Bone marrow aspirate smear: 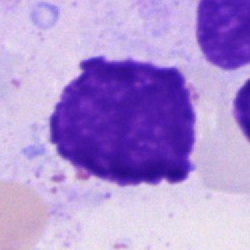

Specimen: bone marrow smear.
Classification: artefact.